Bone marrow aspirate smear:
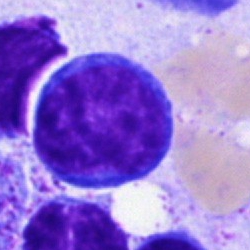
Cell at the center identified as a blast.